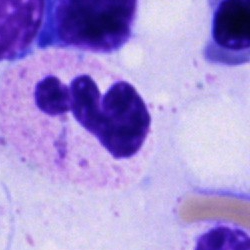

Specimen: bone marrow aspirate smear.
Morphological class: neutrophil (segmented).
Lineage: myeloid.